Peripheral blood smear; field centered on one cell; brightfield, 100× oil-immersion objective
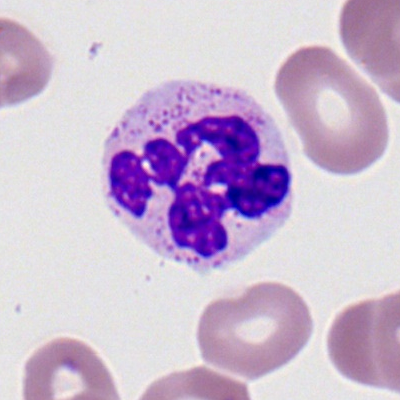

Cell at the center identified as a neutrophil (segmented).